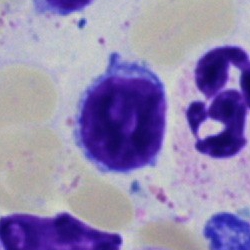 Classification — lymphocyte.